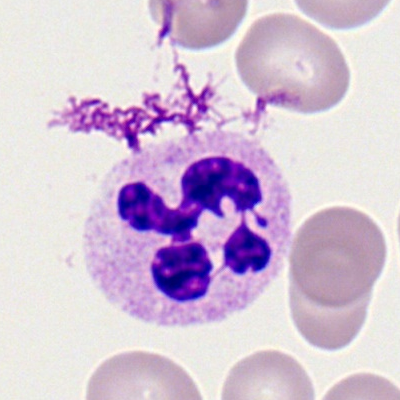

Morphology → polymorphonuclear neutrophil.